Bone marrow aspirate smear:
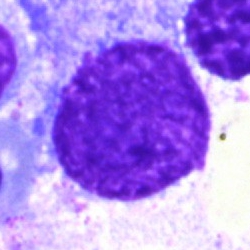Cell — artefact.